Bone marrow smear; 250×250 px:
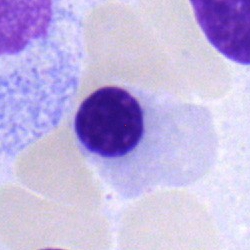 Q: What type of cell is this?
A: This is a normoblast.